Romanowsky-stained · M8 digital microscope (Precipoint), 100× oil immersion · peripheral blood smear: 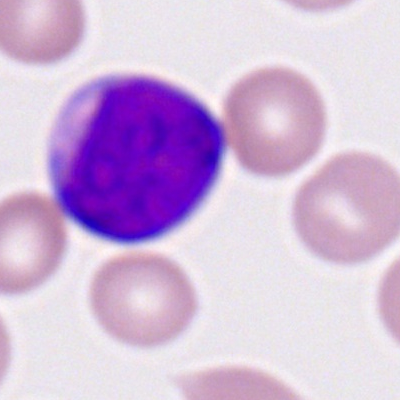Specimen: peripheral blood smear.
Cell type: myeloblast.